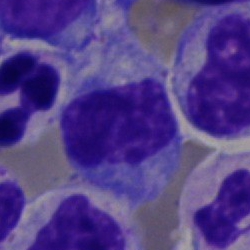

Showing a lymphocyte.